Bone marrow aspirate smear; May-Grünwald-Giemsa stain.
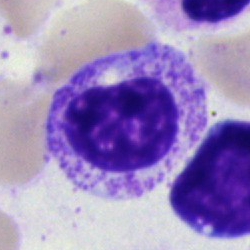

A myelocyte.